Bone marrow smear. 250×250. 40× objective, oil immersion
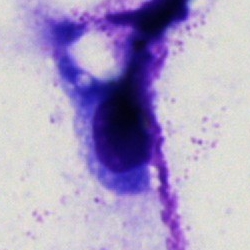

Morphological class = artefact.